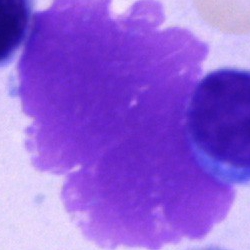Morphology → artifact.